Bone marrow smear:
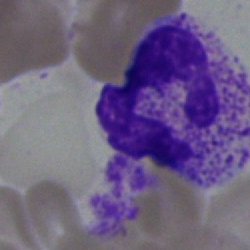{"cell_type": "polymorphonuclear neutrophil", "lineage": "myeloid"}